Bone marrow smear — 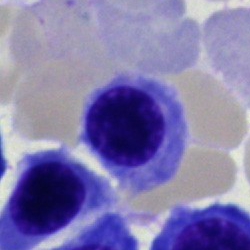
Q: Identify the cell.
A: A normoblast.